Bone marrow smear — 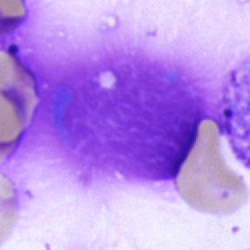The cell shown is an artefact.